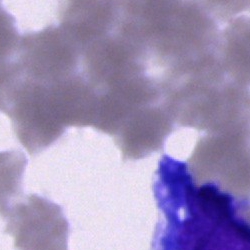 Classification — blast.